Bone marrow aspirate smear; brightfield microscopy, 40× oil immersion; May-Grünwald-Giemsa stain
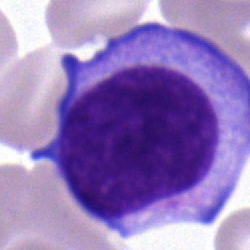

Showing a lymphocyte.